Peripheral blood smear.
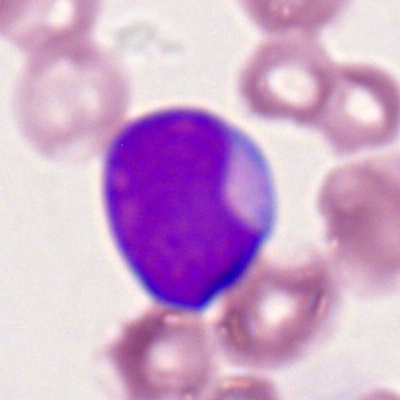

Classification = myeloblast.